Bone marrow smear · MGG-stained · image size 250×250:
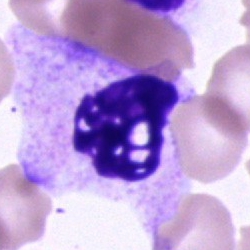
Morphology consistent with an artifact.